Bone marrow aspirate smear
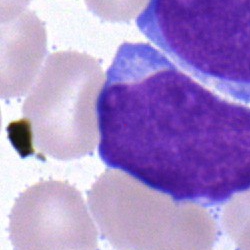{"cell_type": "blast cell"}